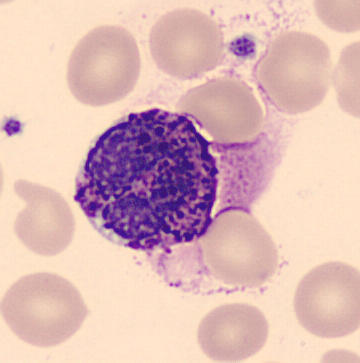

Identified as a basophil.

Image size 360×363 · peripheral blood film.